Bone marrow aspirate smear.
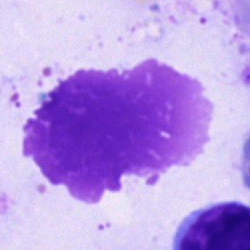 This is an artefact.